Bone marrow aspirate smear.
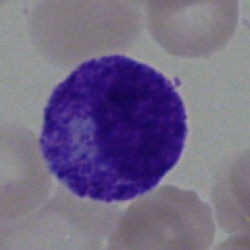
The cell shown is a myelocyte.